Bone marrow aspirate smear · single-cell crop · brightfield, 40× oil-immersion objective
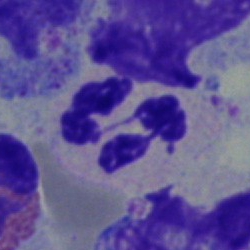Q: What is the morphological classification of this cell?
A: This is a segmented neutrophil.